Bone marrow smear.
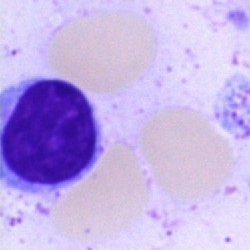Showing a lymphocyte.